Bone marrow aspirate smear:
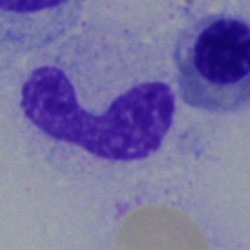 Q: What is shown here?
A: Stab cell.